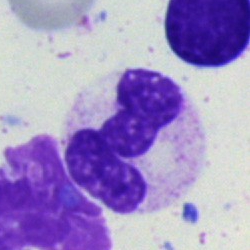 Classification — neutrophil (segmented).